Bone marrow aspirate smear. 250×250: 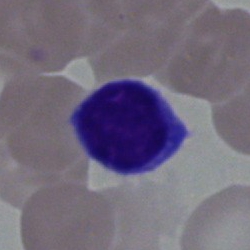 A lymphocyte.